Bone marrow smear — 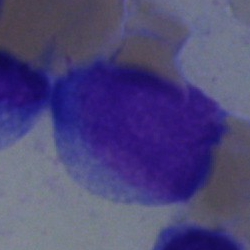 Showing a blast.